May-Grünwald-Giemsa stain. Bone marrow aspirate smear — 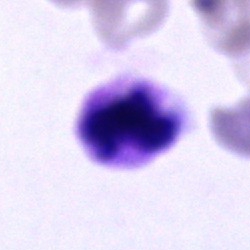{"cell_type": "segmented neutrophil"}